Bone marrow smear
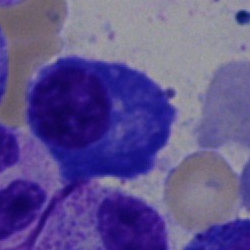
Morphological class: plasma cell.